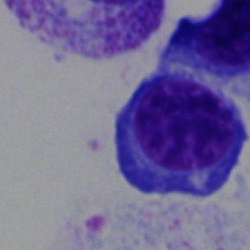{"cell_type": "normoblast"}